40× oil immersion. Field centered on one cell. Bone marrow smear
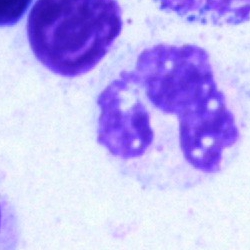
Showing a polymorphonuclear neutrophil.